Bone marrow smear.
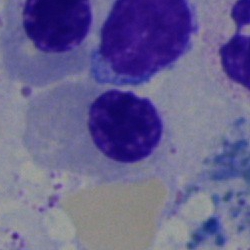A nucleated red cell.